Bone marrow aspirate smear: 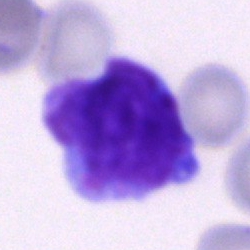 Q: What type of cell is this?
A: A blast cell.